Bone marrow aspirate smear. 250×250.
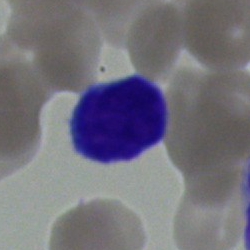Cell = lymphocyte.